Pappenheim-stained. Bone marrow aspirate smear.
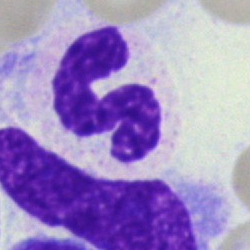
A neutrophil (segmented).